Bone marrow smear · field centered on one cell:
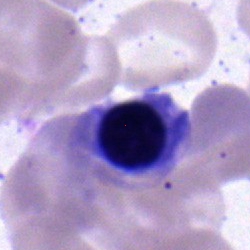 Showing a nucleated red blood cell.